Peripheral blood film:
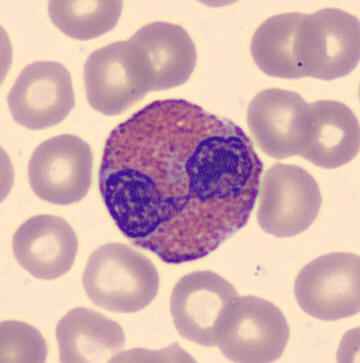
Morphology → eosinophilic granulocyte.